Brightfield, 100× oil-immersion objective; peripheral blood film.
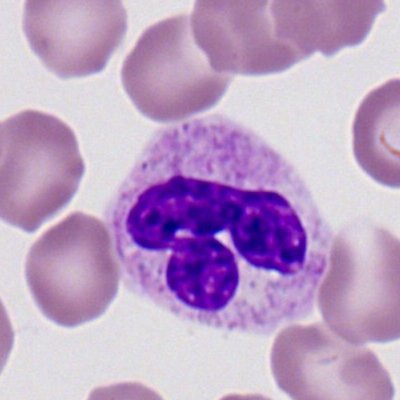 Morphology consistent with a segmented neutrophil.